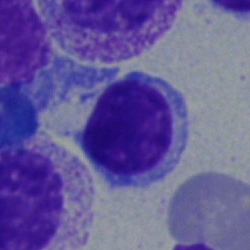Morphology → lymphocyte.